Bone marrow aspirate smear.
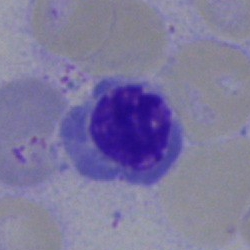Cell type — normoblast.